40× objective, oil immersion. Single-cell crop. Bone marrow aspirate smear: 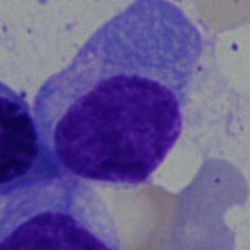

Cell type — plasma cell.